Bone marrow smear.
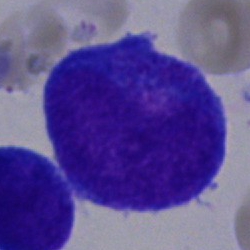The cell shown is a blast.